Pappenheim-stained. Bone marrow smear.
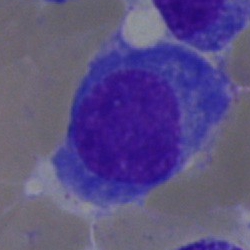
The cell shown is a plasmacyte.